Bone marrow aspirate smear — 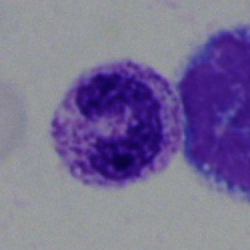 Showing a neutrophil (segmented).